Bone marrow smear:
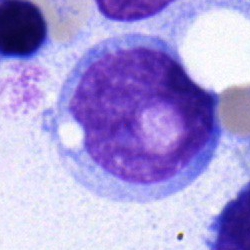
Morphology consistent with a blast.